Bone marrow smear — 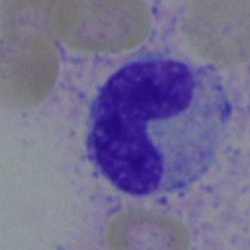

This is a band neutrophil.